Bone marrow aspirate smear · 250 by 250 pixels · brightfield microscopy, 40× oil immersion: 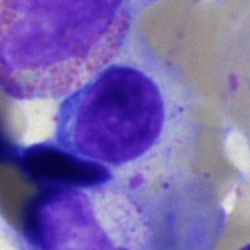 Classification = lymphocyte.